Brightfield microscopy, 40× oil immersion. Bone marrow aspirate smear — 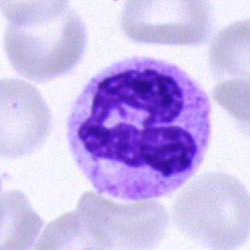Specimen: bone marrow aspirate smear.
Cell type: eosinophilic granulocyte.
Lineage: myeloid.